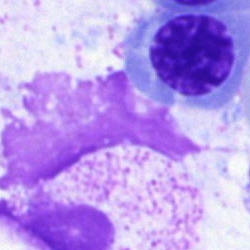 Single-cell crop from a bone marrow smear: artifact.